Bone marrow smear.
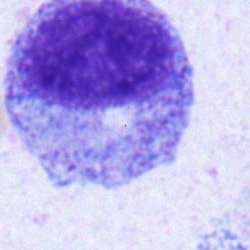

The cell is promyelocyte.